Bone marrow aspirate smear.
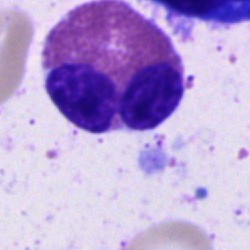
Classification: eosinophil.